Bone marrow smear: 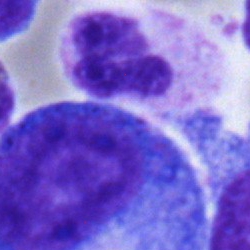Classification: polymorphonuclear neutrophil.